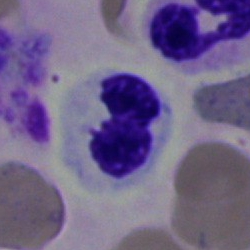Bone marrow aspirate smear, cell at the center — segmented neutrophil.